Bone marrow smear
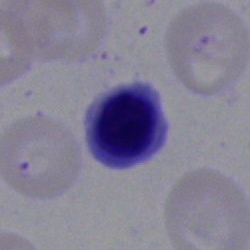
This is a nucleated red cell.